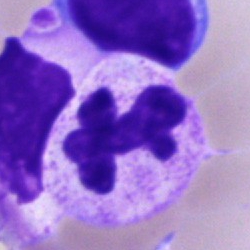
Showing a segmented neutrophil.